Bone marrow smear — 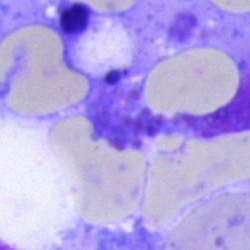 Classification — artefact.